Bone marrow aspirate smear · May-Grünwald-Giemsa/Pappenheim stain · 250×250 px.
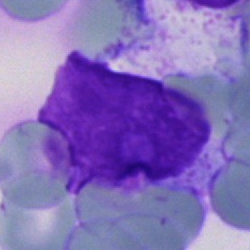 Classification: artifact.